250×250 px; Pappenheim-stained; bone marrow aspirate smear.
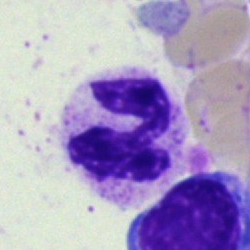
The cell is segmented neutrophil.